Bone marrow aspirate smear: 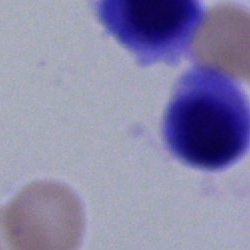
Specimen: bone marrow smear.
Cell type: unidentifiable cell.